Bone marrow smear; image size 250×250: 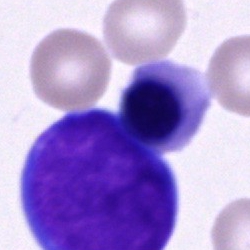 Cell — nucleated red blood cell.